Brightfield microscopy, 40× oil immersion · bone marrow smear
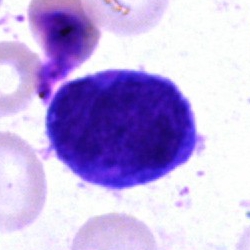

A blast.